Bone marrow smear. MGG-stained.
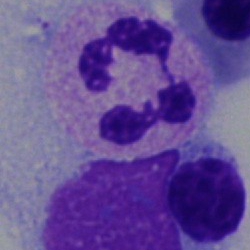Morphological class — polymorphonuclear neutrophil.